40× oil immersion; bone marrow aspirate smear; 250 by 250 pixels — 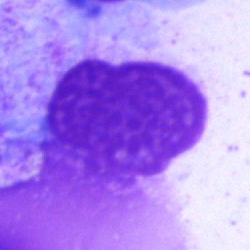Morphological class = artifact.